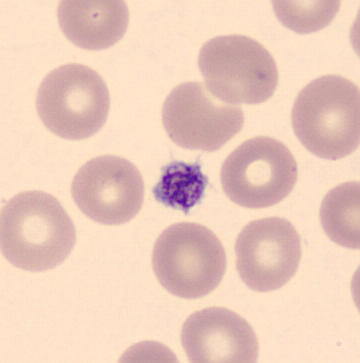

This is a platelet (thrombocyte).